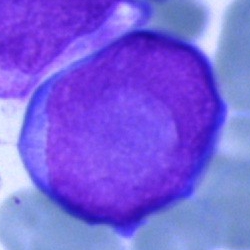 Impression — blast.